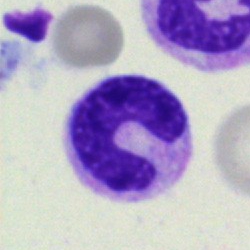
Q: What is the morphological classification of this cell?
A: This is a stab cell.